Bone marrow smear · May-Grünwald-Giemsa stain.
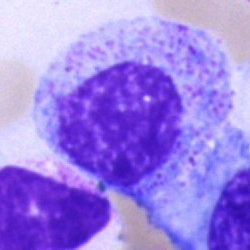The classification is myelocyte.